Bone marrow smear; single-cell crop; 40× objective, oil immersion: 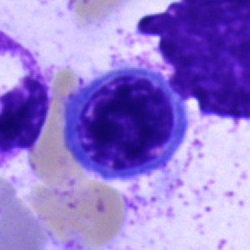
Showing a nucleated red cell.